250×250 · bone marrow smear: 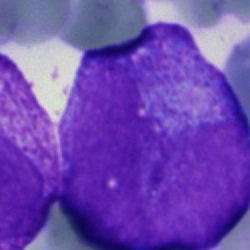Specimen: bone marrow aspirate smear.
Classification: blast cell.